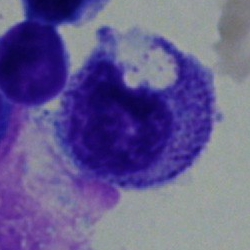Morphology — myelocyte.